40× objective, oil immersion. Bone marrow aspirate smear. May-Grünwald-Giemsa/Pappenheim stain: 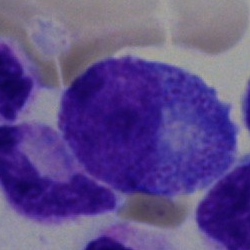

The cell shown is a progranulocyte.